Romanowsky-type stain. Peripheral blood film. 100× oil immersion, 14.14 px/µm: 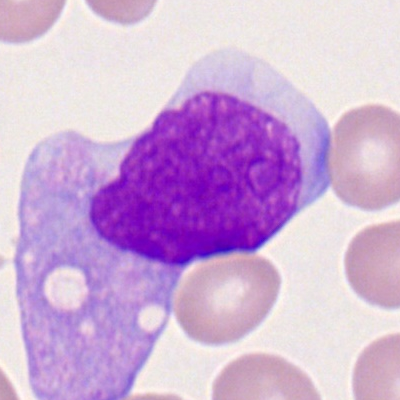
Cell at the center identified as a monocyte.